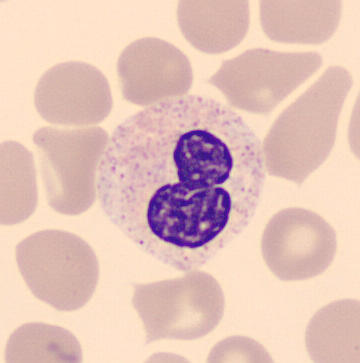 Preparation: Peripheral blood film.

Classification = band neutrophil.